Peripheral blood smear. Single-cell crop. Image size 400×400 — 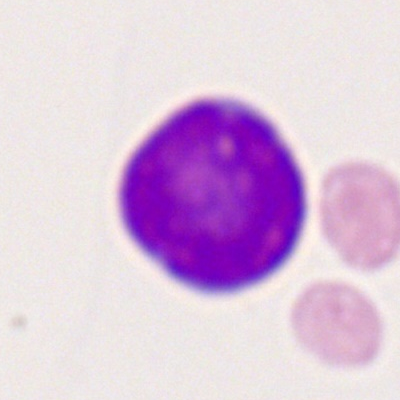
Cell = myeloid blast.